Bone marrow aspirate smear. Pappenheim-stained. Brightfield microscopy, 40× oil immersion — 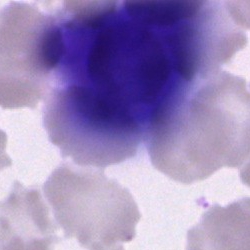Specimen: bone marrow aspirate smear.
Classification: unidentifiable cell.